May-Grünwald-Giemsa stain. Cell of interest centered in the field. Bone marrow aspirate smear — 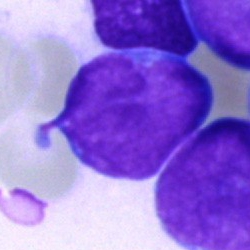
Cell — blast cell.